Bone marrow aspirate smear
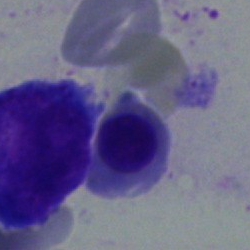 A nucleated red blood cell.